Peripheral blood smear: 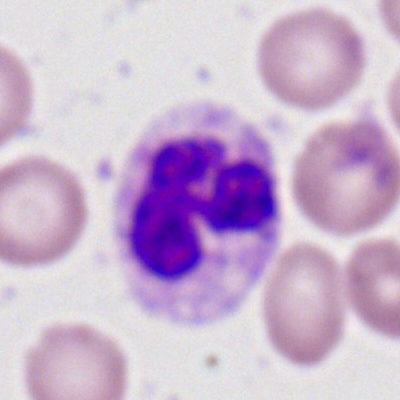
This is a segmented neutrophil.